Pappenheim-stained; bone marrow aspirate smear.
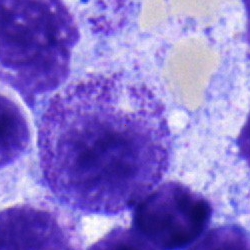Cell — myelocyte.